Bone marrow smear:
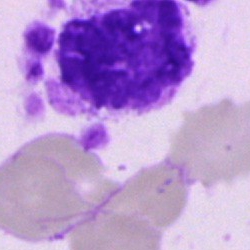
Q: What is shown here?
A: This is an artifact.